Bone marrow aspirate smear:
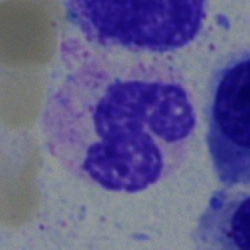
Q: What cell is this?
A: It is a band-form neutrophil.